Bone marrow aspirate smear; single-cell crop — 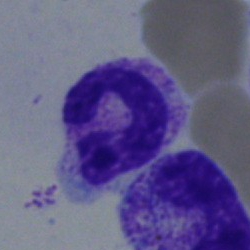

Neutrophil (band).